Bone marrow aspirate smear: 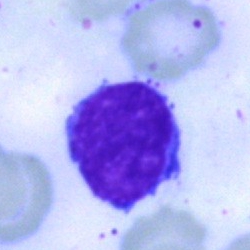 Cell — lymphocyte.